Bone marrow smear:
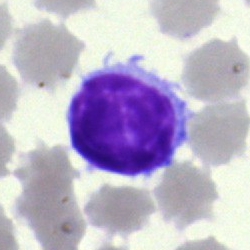Cell at the center identified as a lymphocyte.